Bone marrow aspirate smear · single-cell crop: 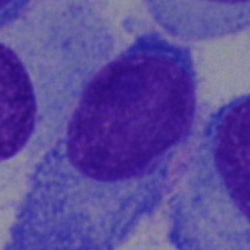 Classification = plasmacyte.